Brightfield, 40× oil-immersion objective. Bone marrow smear — 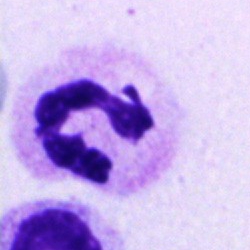 The cell is segmented neutrophil.